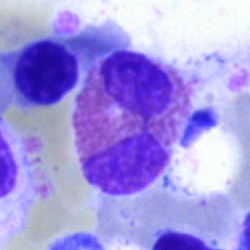 The classification is eosinophil.